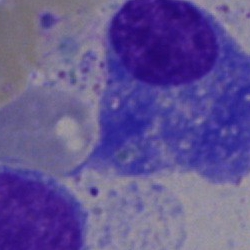

Q: Which cell type is shown here?
A: This is a plasma cell.